Cell of interest centered in the field · May-Grünwald-Giemsa stain · bone marrow aspirate smear.
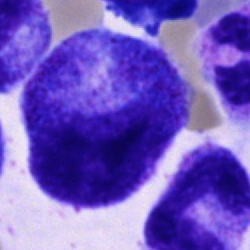Q: What cell is this?
A: A progranulocyte.